Bone marrow aspirate smear:
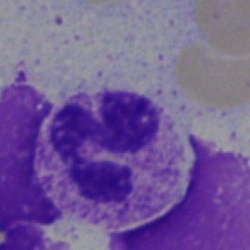 Q: What cell is this?
A: Polymorphonuclear neutrophil.